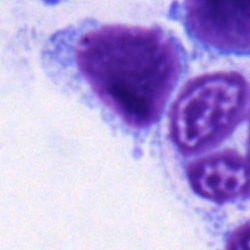Bone marrow aspirate smear, cell at the center — lymphocyte.